Bone marrow smear · 250 by 250 pixels · MGG-stained
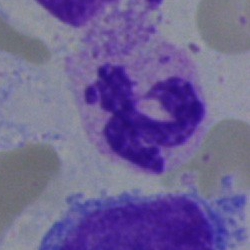

Cell = segmented neutrophil.